Bone marrow smear:
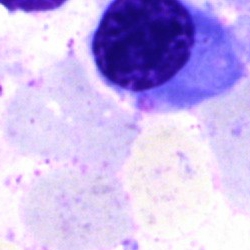Specimen: bone marrow smear.
Classification: erythroblast.
Lineage: erythroid.